May-Grünwald-Giemsa/Pappenheim stain · bone marrow smear · image size 250×250 — 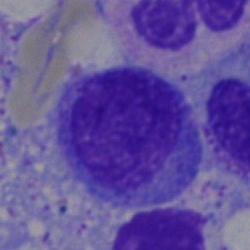
A progranulocyte.